Bone marrow aspirate smear; MGG-stained; single-cell crop — 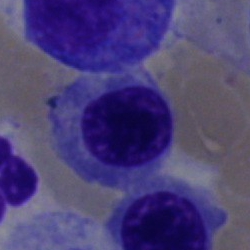 Classification = normoblast.